Peripheral blood smear; cropped around one cell; Romanowsky-stained:
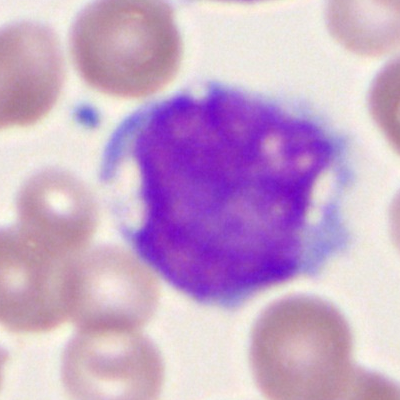Cell at the center identified as a monocyte.